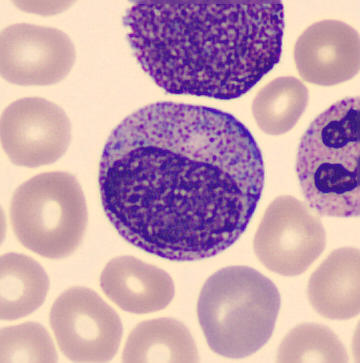

Cell type — promyelocyte.
Image: Peripheral blood smear; May-Grünwald-Giemsa-stained.